Bone marrow aspirate smear. 250×250:
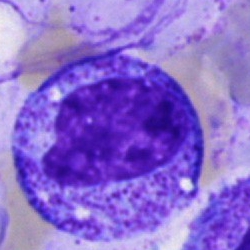Cell — promyelocyte.